Peripheral blood film — 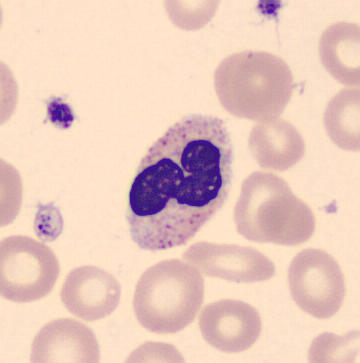

Morphology — stab cell.